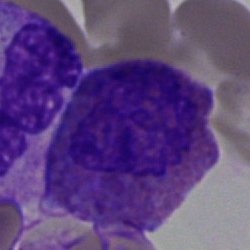The classification is eosinophil.